Bone marrow smear · cell of interest centered in the field · Pappenheim-stained
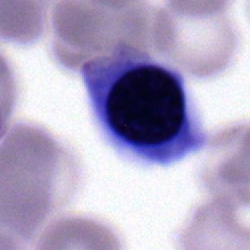

Morphology consistent with a nucleated red blood cell.